Bone marrow smear · 40× objective, oil immersion · single-cell crop.
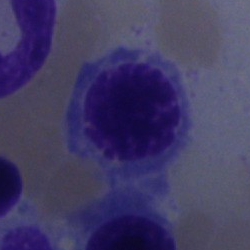

{"cell_type": "normoblast", "lineage": "erythroid"}